40× oil immersion. Bone marrow smear. Single-cell crop — 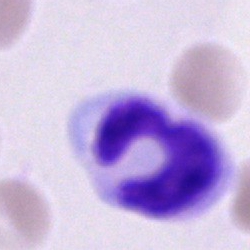

This is a stab cell.